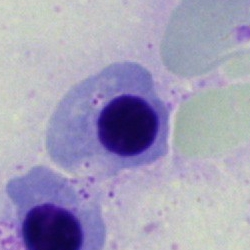 Q: What is the morphological classification of this cell?
A: It is a nucleated red cell.